Peripheral blood smear — 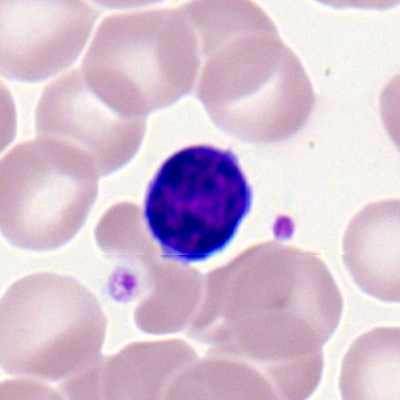Q: What is shown here?
A: A typical lymphocyte.